Bone marrow aspirate smear · Pappenheim-stained · 40× objective, oil immersion
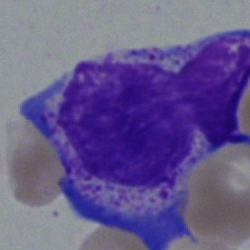 Specimen: bone marrow smear.
Cell: progranulocyte.